Cropped around one cell. Bone marrow smear: 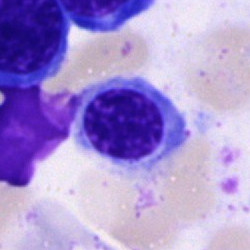
Morphological class: normoblast.